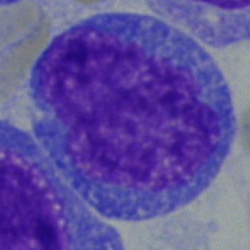 A blast on a bone marrow smear.